Brightfield microscopy, 40× oil immersion; May-Grünwald-Giemsa/Pappenheim stain; bone marrow aspirate smear
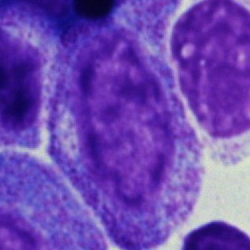

The morphological class is progranulocyte.